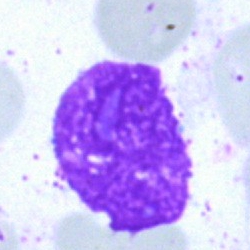 Classification: artefact.